Cell of interest centered in the field · bone marrow smear · May-Grünwald-Giemsa stain.
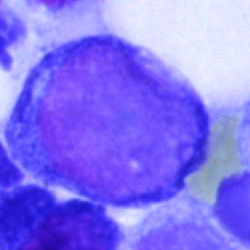
A pronormoblast.